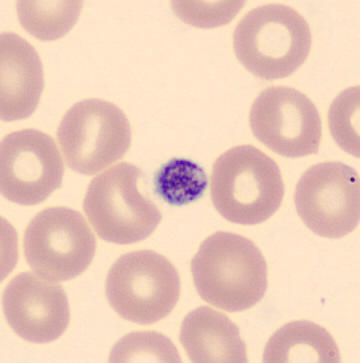 Cell type — thrombocyte.